Bone marrow aspirate smear
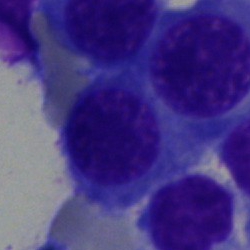

{"cell_type": "nucleated red cell", "lineage": "erythroid"}